Bone marrow aspirate smear; May-Grünwald-Giemsa stain; 40× objective, oil immersion — 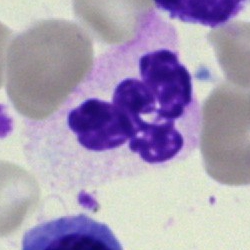
Specimen: bone marrow smear.
Morphological class: segmented neutrophil.
Lineage: myeloid.